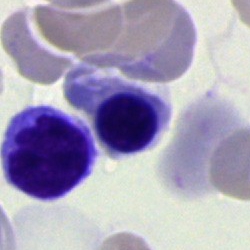Morphology consistent with a nucleated red blood cell.